Bone marrow smear
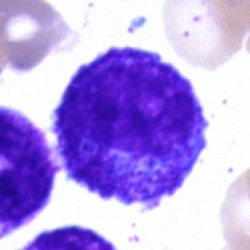Morphology consistent with a promyelocyte.